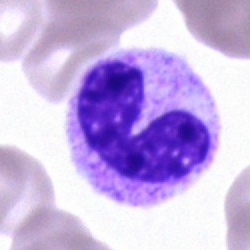
Q: What cell is this?
A: It is a neutrophil (band).